Single-cell crop; bone marrow aspirate smear
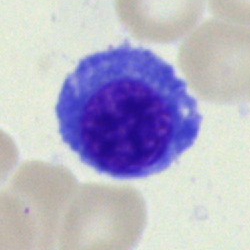 Morphology — normoblast.